Bone marrow smear · May-Grünwald-Giemsa stain · brightfield microscopy, 40× oil immersion.
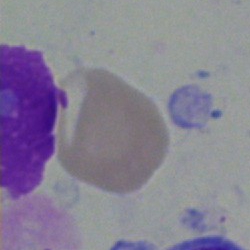Cell = artefact.